Bone marrow aspirate smear.
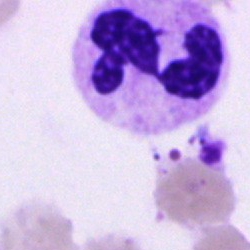 Showing a polymorphonuclear neutrophil.